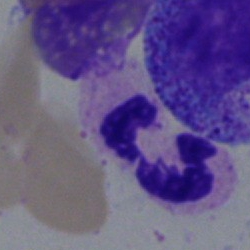 A polymorphonuclear neutrophil.